Bone marrow smear
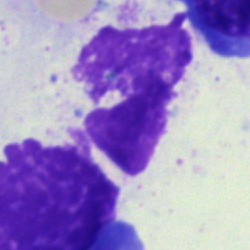This is an artifact.